Bone marrow aspirate smear — 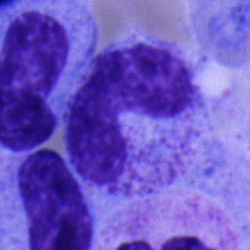Q: What cell is this?
A: This is a band-form neutrophil.